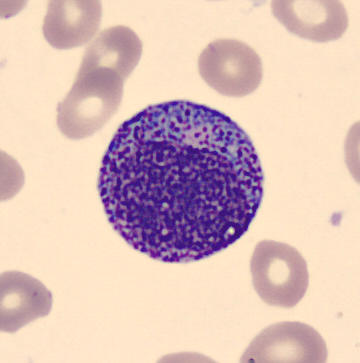 Identified as a progranulocyte.

Peripheral blood smear.